Bone marrow aspirate smear
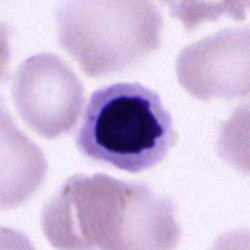
Normoblast.